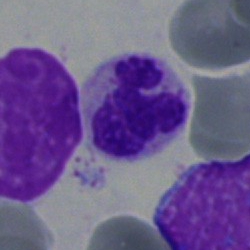 Cell = segmented neutrophil.